Bone marrow smear · cropped around one cell: 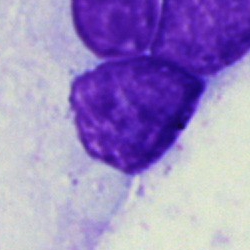The cell is artifact.